Bone marrow aspirate smear; 40× objective, oil immersion — 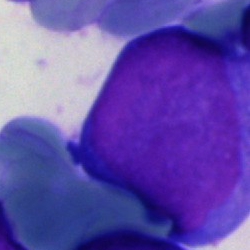

Showing a blast.